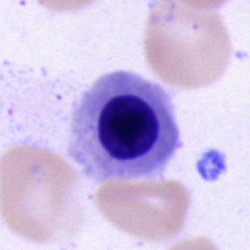 Q: Identify the cell.
A: A normoblast.